Bone marrow aspirate smear. Image size 250×250: 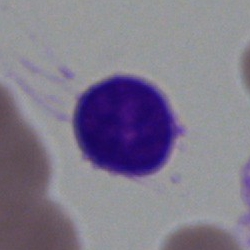 Q: Identify the cell.
A: Lymphocyte.